Field centered on one cell · image size 250×250 · bone marrow smear: 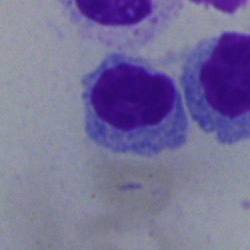 Morphology consistent with a nucleated red blood cell.